May-Grünwald-Giemsa stain. 250 by 250 pixels. Bone marrow smear:
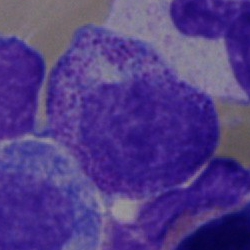
Q: What is shown here?
A: It is a myelocyte.